250×250 · bone marrow aspirate smear — 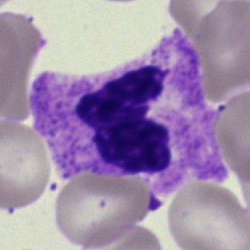
Morphology — segmented neutrophil.